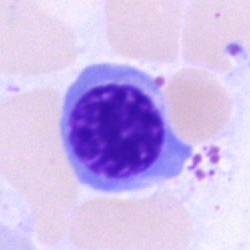This is a nucleated red blood cell.